Bone marrow smear.
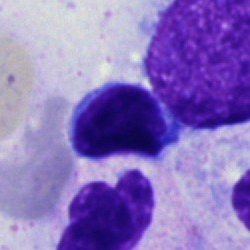

The cell is band neutrophil.